Peripheral blood smear.
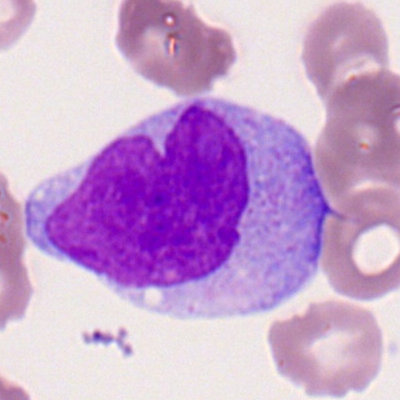 This is a monocyte.